May-Grünwald-Giemsa stain; field centered on one cell; bone marrow smear — 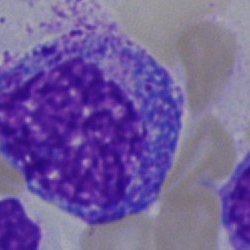{"cell_type": "progranulocyte"}